Bone marrow aspirate smear: 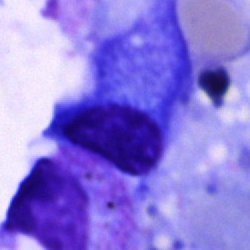

A plasma cell.